Bone marrow smear — 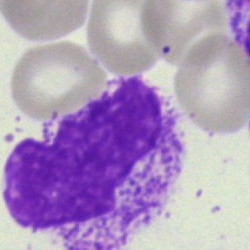
Classification: artifact.